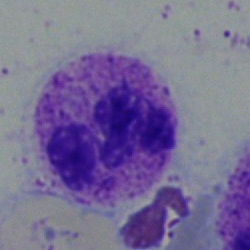Morphology consistent with a neutrophil (segmented).